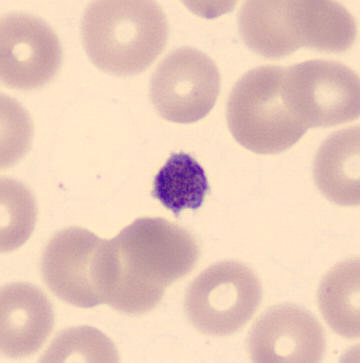
A thrombocyte.
Preparation: Peripheral blood film.